250 by 250 pixels; bone marrow aspirate smear
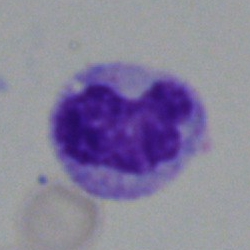
This is a monocyte.